Brightfield microscopy, 40× oil immersion; bone marrow aspirate smear; 250 by 250 pixels:
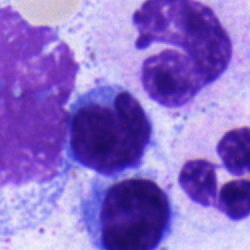 Q: What cell is this?
A: It is a lymphocyte.